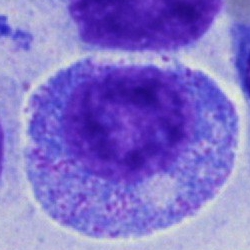 A promyelocyte.